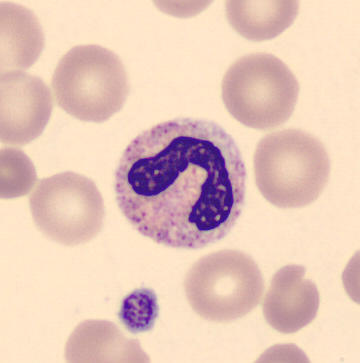
Specimen: peripheral blood smear.
Cell type: neutrophil (band).
Lineage: myeloid.